Bone marrow aspirate smear — 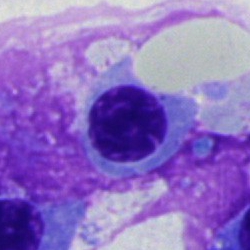 Morphology consistent with a nucleated red cell.